40× objective, oil immersion · bone marrow smear · May-Grünwald-Giemsa/Pappenheim stain: 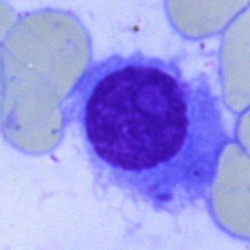
Specimen: bone marrow aspirate smear.
Cell: plasma cell.